Bone marrow aspirate smear.
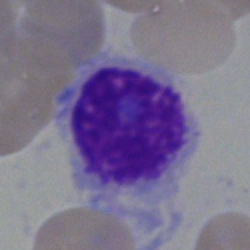
Morphology consistent with an artefact.